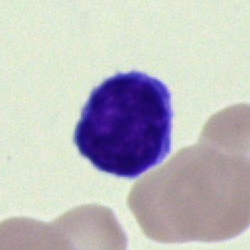 A lymphocyte.